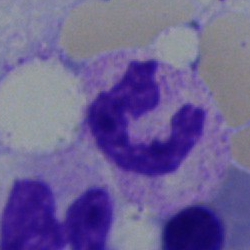
Q: What type of cell is this?
A: A segmented neutrophil.